Bone marrow smear · 40× oil immersion · field centered on one cell — 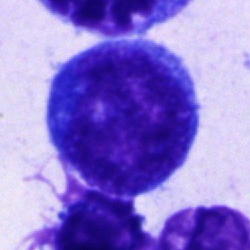Morphology consistent with a blast.